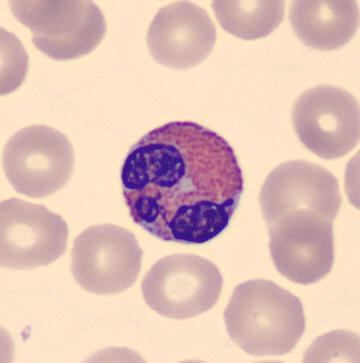Morphological class — eosinophilic granulocyte.